Image size 250×250 · bone marrow smear
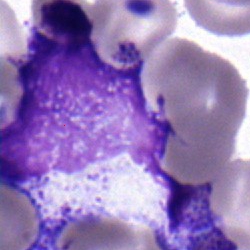 The cell shown is a myelocyte.